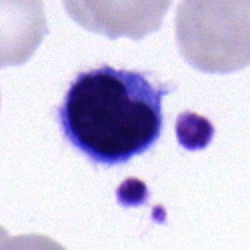A lymphocyte.